Bone marrow smear: 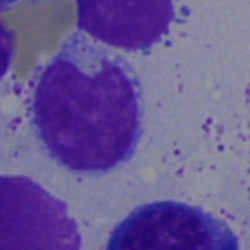 Q: What is the morphological classification of this cell?
A: Lymphocyte.